Bone marrow smear: 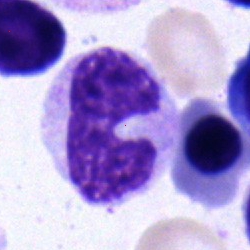 Impression — band neutrophil.